Field centered on one cell. Bone marrow smear:
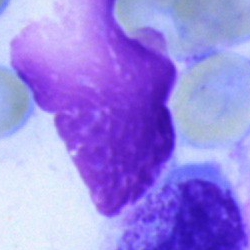Specimen: bone marrow aspirate smear.
Classification: artifact.